Bone marrow aspirate smear — 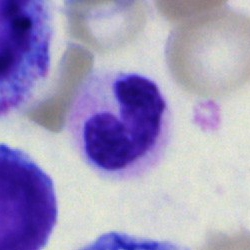

Q: Identify the cell.
A: Neutrophil (band).